Bone marrow aspirate smear
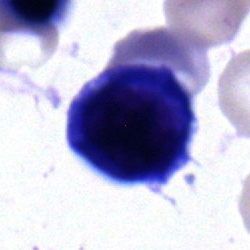Impression → erythroblast.